Brightfield, 40× oil-immersion objective · bone marrow smear · field centered on one cell.
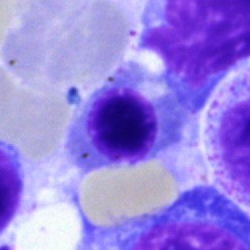 Q: What is shown here?
A: It is a nucleated red cell.